Peripheral blood film.
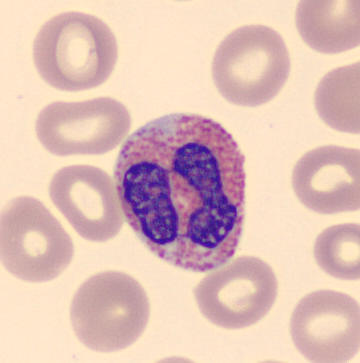Morphological class: eosinophil.